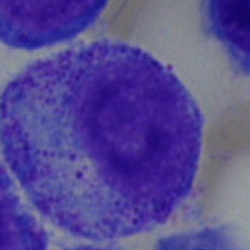The cell is promyelocyte.